Field centered on one cell · brightfield, 40× oil-immersion objective · bone marrow smear.
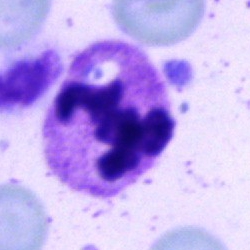
This is a polymorphonuclear neutrophil.